Peripheral blood smear.
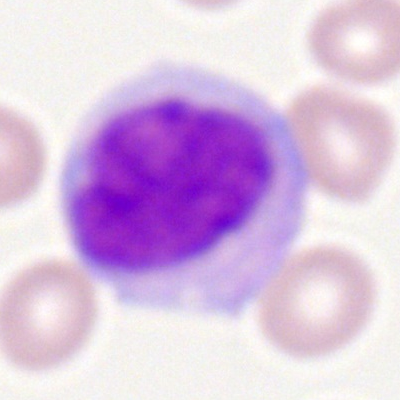This is a monocyte.